Bone marrow aspirate smear. 250 by 250 pixels.
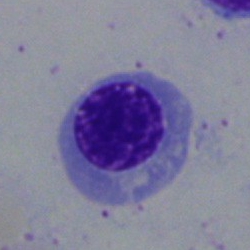 Morphology consistent with a normoblast.